Bone marrow aspirate smear.
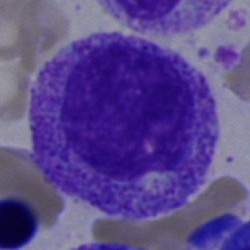
Impression — myelocyte.